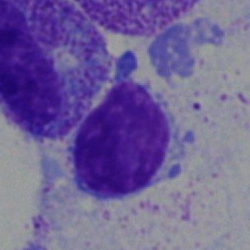

This is a lymphocyte.